Bone marrow smear — 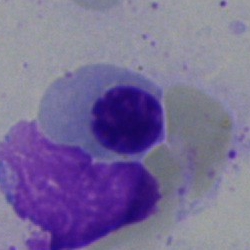

Cell type = normoblast.